Peripheral blood smear:
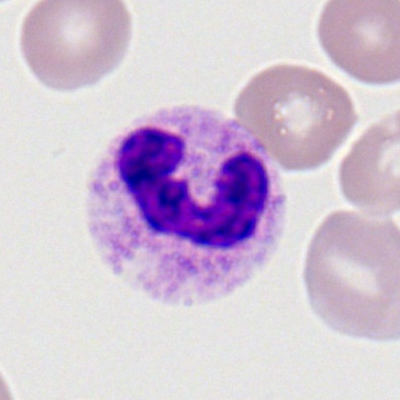Specimen: peripheral blood smear.
Cell type: band neutrophil.
Lineage: myeloid.